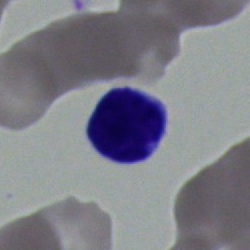

This is a lymphocyte.